Bone marrow smear — 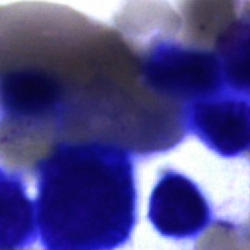

Specimen: bone marrow aspirate smear.
Cell: artifact.